Image size 250×250. Bone marrow aspirate smear. May-Grünwald-Giemsa/Pappenheim stain — 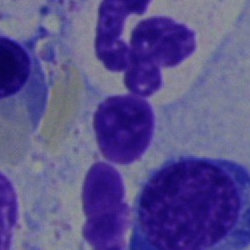
The cell is segmented neutrophil.